250 by 250 pixels. Bone marrow aspirate smear. Brightfield, 40× oil-immersion objective
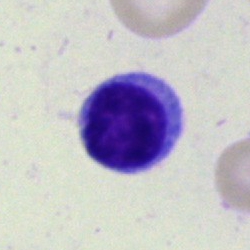 Cell at the center identified as a lymphocyte.